Brightfield microscopy, 40× oil immersion; bone marrow smear
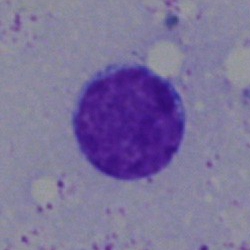 Impression → lymphocyte.